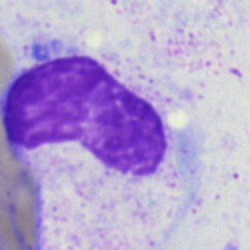The classification is artefact.